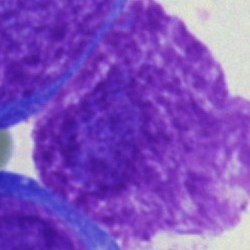 Cell at the center identified as an artifact.